Bone marrow smear; brightfield microscopy, 40× oil immersion — 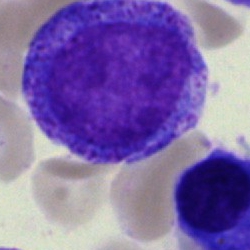Morphology → progranulocyte.